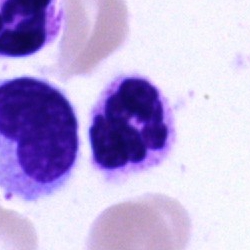
Impression → neutrophil (segmented).